Image size 400×400. Peripheral blood smear: 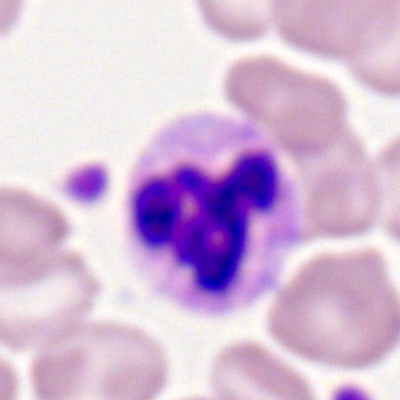Cell at the center identified as a polymorphonuclear neutrophil.